40× objective, oil immersion · bone marrow aspirate smear · 250×250
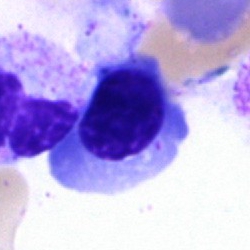
Showing a nucleated red blood cell.